Bone marrow aspirate smear:
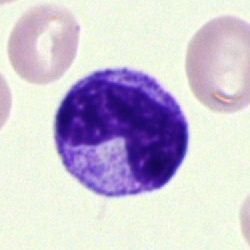This is a stab cell.